Bone marrow smear
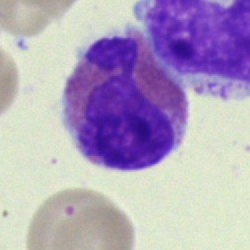Impression → eosinophilic granulocyte.